Bone marrow smear: 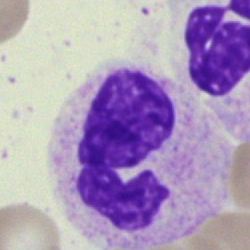 Segmented neutrophil.